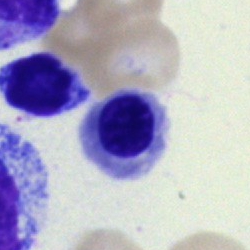 A normoblast.